Peripheral blood smear:
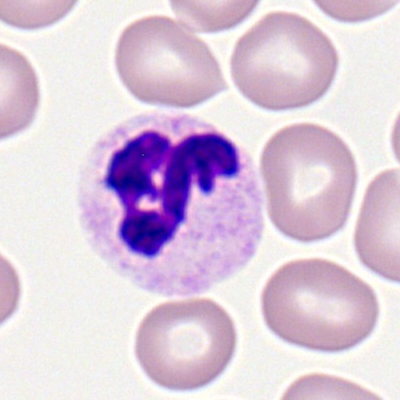Showing a segmented neutrophil.